Field centered on one cell · bone marrow aspirate smear
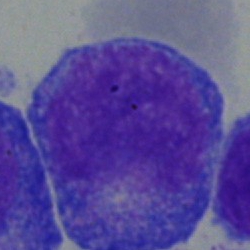Q: What is the morphological classification of this cell?
A: This is a progranulocyte.